Bone marrow smear · field centered on one cell
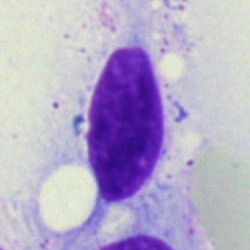Q: What is shown here?
A: This is an artefact.